100× oil immersion · peripheral blood smear:
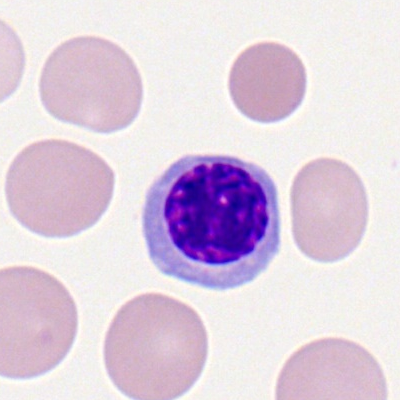

This is an erythroblast.